Bone marrow aspirate smear. May-Grünwald-Giemsa/Pappenheim stain
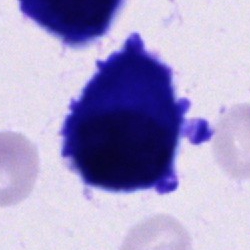

The morphological class is unidentifiable cell.